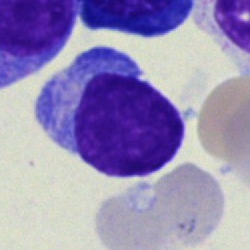

The cell is lymphocyte.